May-Grünwald-Giemsa stain · bone marrow aspirate smear:
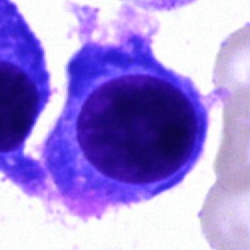{"cell_type": "plasma cell", "lineage": "lymphoid"}